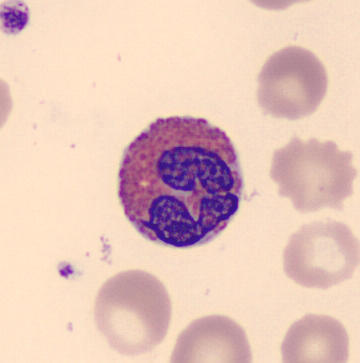From a peripheral blood smear: an eosinophilic granulocyte.